250 by 250 pixels; bone marrow aspirate smear; cell of interest centered in the field
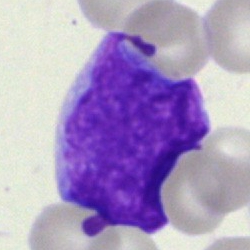 Classification: blast cell.